Bone marrow aspirate smear:
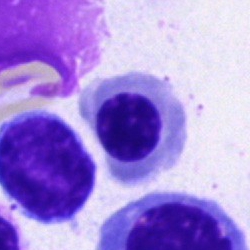 Morphology — nucleated red blood cell.